40× objective, oil immersion; bone marrow aspirate smear.
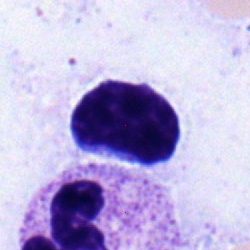 Q: Which cell type is shown here?
A: It is a lymphocyte.